Bone marrow aspirate smear; cell of interest centered in the field — 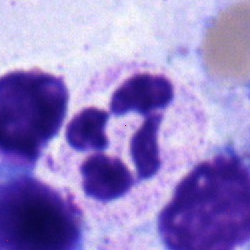

Cell = neutrophil (segmented).